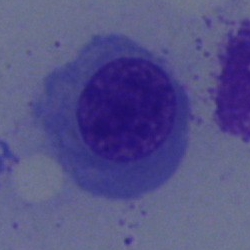Specimen: bone marrow aspirate smear.
Cell type: erythroblast.